Bone marrow smear — 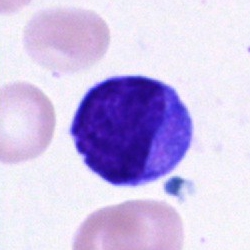

Specimen: bone marrow aspirate smear.
Morphological class: lymphocyte.
Lineage: lymphoid.